Bone marrow aspirate smear. May-Grünwald-Giemsa/Pappenheim stain — 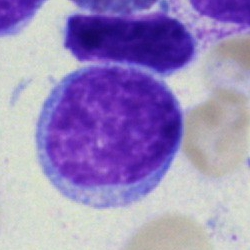Q: What is the morphological classification of this cell?
A: It is a blast.